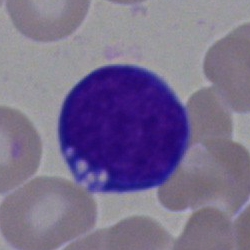 Q: What cell is this?
A: It is a blast.